Cell of interest centered in the field · 250×250 px · bone marrow aspirate smear — 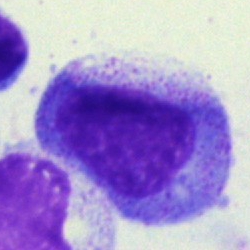 Cell type = blast cell.